Cell of interest centered in the field · bone marrow aspirate smear:
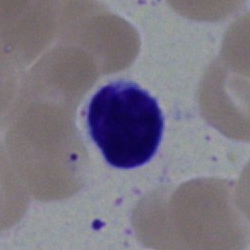

Morphological class = lymphocyte.